Bone marrow smear; image size 250×250
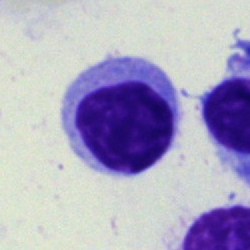 {"cell_type": "lymphocyte", "lineage": "lymphoid"}